Bone marrow aspirate smear: 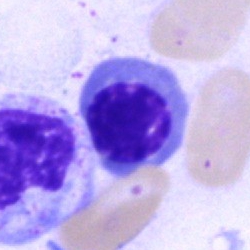 Impression — nucleated red cell.